Bone marrow smear:
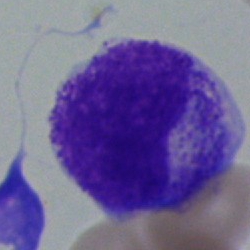 Q: What cell is this?
A: A metamyelocyte.